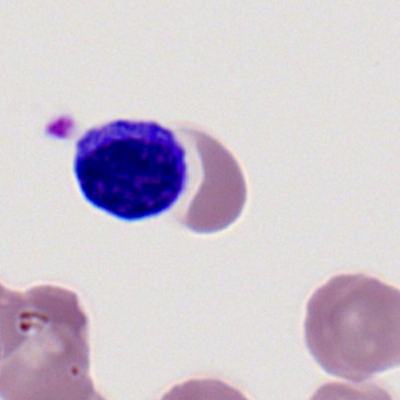 Q: What is the morphological classification of this cell?
A: A lymphocyte.